250×250. Bone marrow smear — 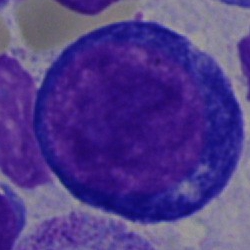
Morphology consistent with a pronormoblast.